Peripheral blood film · 400×400.
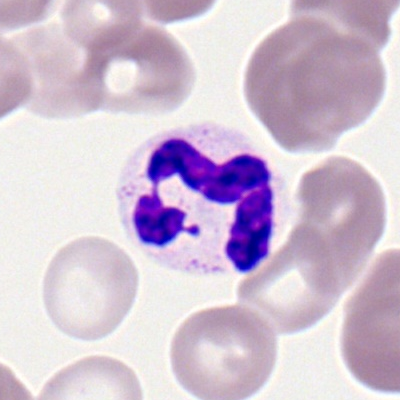

Specimen: peripheral blood smear.
Morphological class: neutrophil (segmented).
Lineage: myeloid.